Bone marrow smear:
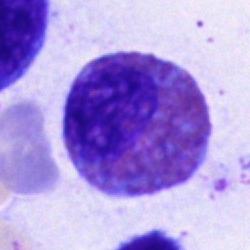

Cell type = eosinophil.